Peripheral blood film · 100× oil immersion
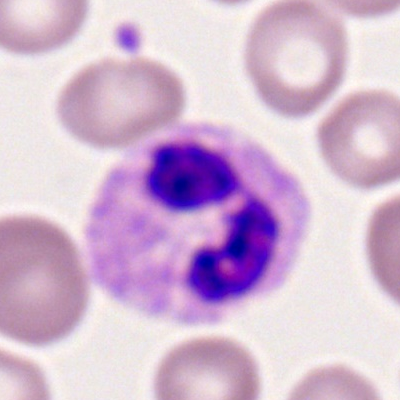
{"cell_type": "polymorphonuclear neutrophil", "lineage": "myeloid"}